250 by 250 pixels · cell of interest centered in the field · bone marrow aspirate smear
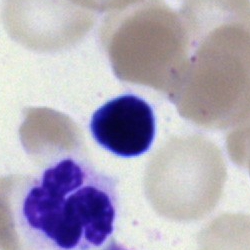Showing a lymphocyte.